May-Grünwald-Giemsa/Pappenheim stain; bone marrow aspirate smear.
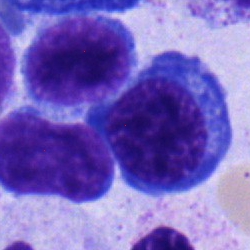
Morphology consistent with a nucleated red blood cell.